Bone marrow smear.
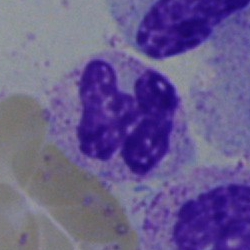

Segmented neutrophil.